Bone marrow aspirate smear; 40× objective, oil immersion:
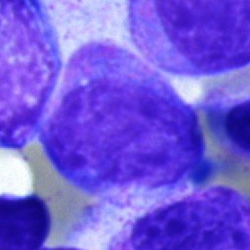Cell — myelocyte.